Bone marrow aspirate smear; May-Grünwald-Giemsa stain:
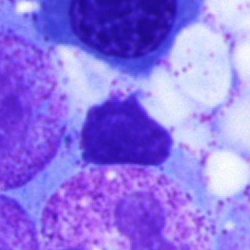
Showing an artefact.